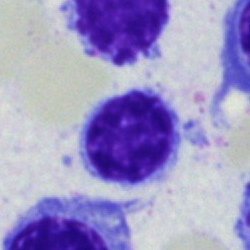 Morphology — lymphocyte.